Brightfield microscopy, 40× oil immersion · bone marrow smear: 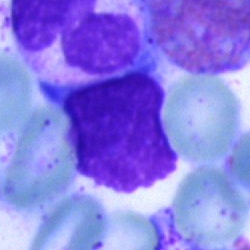

Classification — lymphocyte.